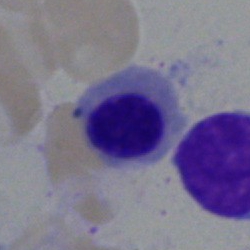Cell type — nucleated red blood cell.